250 by 250 pixels; bone marrow aspirate smear — 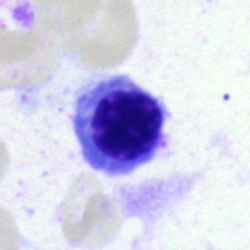
Showing a nucleated red cell.